250 by 250 pixels; bone marrow smear; MGG-stained.
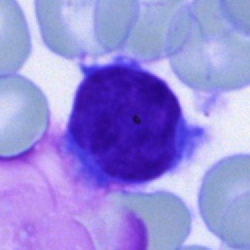 Q: What type of cell is this?
A: A lymphocyte.